Bone marrow smear
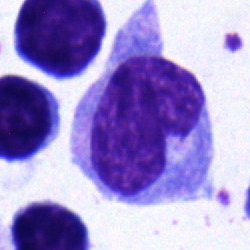 Morphological class: monocyte.